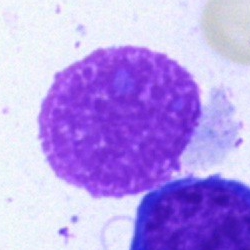

Specimen: bone marrow aspirate smear.
Morphological class: artifact.